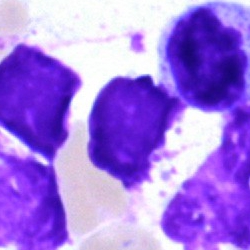The cell shown is an artefact.